Cell of interest centered in the field. Image size 250×250. Bone marrow aspirate smear:
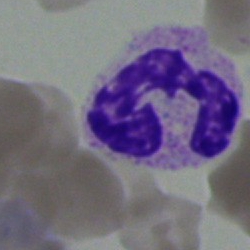

Cell: segmented neutrophil.